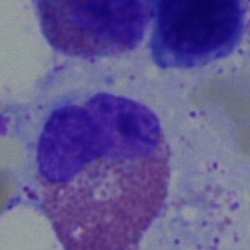 Morphology → eosinophil.